Bone marrow aspirate smear:
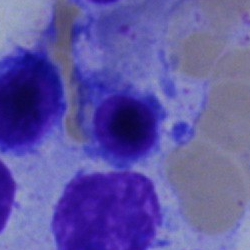 Classification: nucleated red cell.